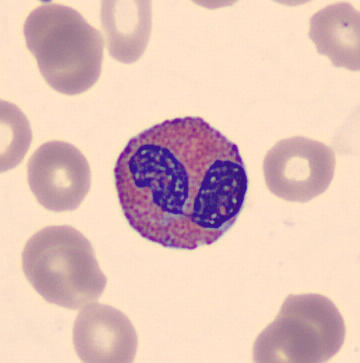
Cell at the center identified as an eosinophilic granulocyte.